Bone marrow smear
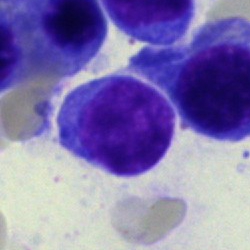

Q: Which cell type is shown here?
A: It is a lymphocyte.